Peripheral blood film
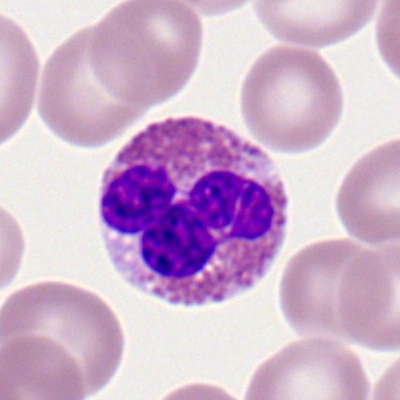
Specimen: peripheral blood smear.
Cell: eosinophilic granulocyte.
Lineage: myeloid.